Bone marrow smear: 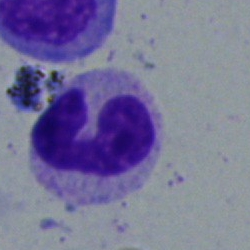

Specimen: bone marrow aspirate smear.
Morphological class: metamyelocyte.